Bone marrow smear — 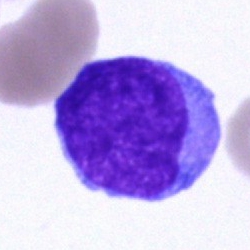

Q: What cell is this?
A: A blast.